Bone marrow smear. Cropped around one cell:
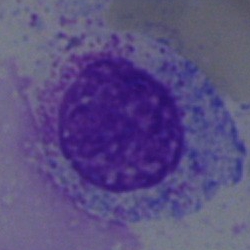
Q: What is shown here?
A: This is an artifact.